Peripheral blood smear · 360×363 px · automated cell imaging (CellaVision DM96)
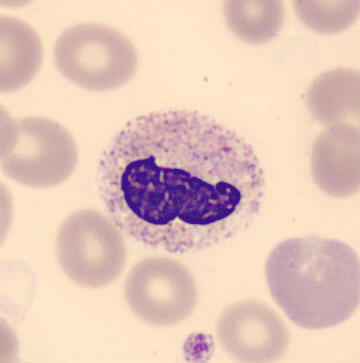
Identified as a stab cell.